Single-cell crop; 40× objective, oil immersion; bone marrow smear — 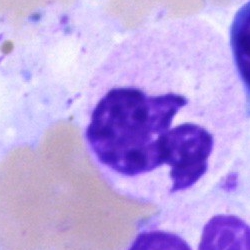
Cell type: segmented neutrophil.